Single-cell crop; 40× oil immersion; bone marrow smear.
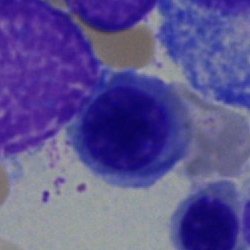

Q: What cell is this?
A: A nucleated red cell.